Bone marrow aspirate smear. Image size 250×250 — 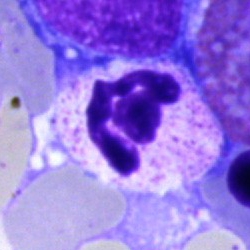 Specimen: bone marrow aspirate smear.
Cell: polymorphonuclear neutrophil.
Lineage: myeloid.